Bone marrow smear
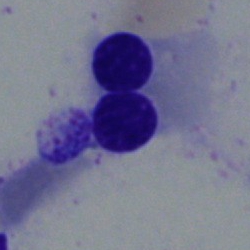The cell is erythroblast.